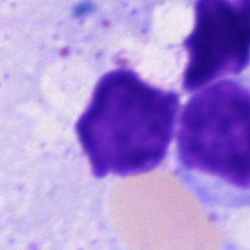 Cell type: artifact.